Cropped around one cell; bone marrow smear — 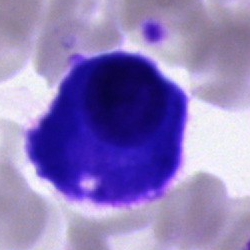

Plasma cell.